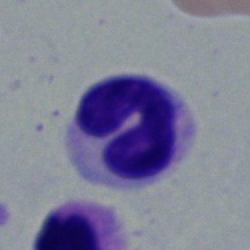Cell type: band neutrophil.